Bone marrow aspirate smear · 250×250 · brightfield microscopy, 40× oil immersion: 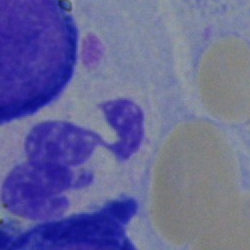
Showing a segmented neutrophil.